Bone marrow aspirate smear.
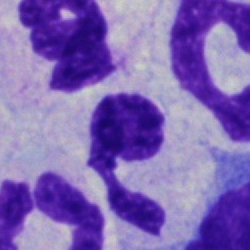

Impression → polymorphonuclear neutrophil.